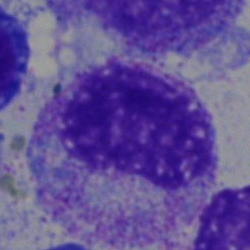

The morphological class is metamyelocyte.